Bone marrow aspirate smear
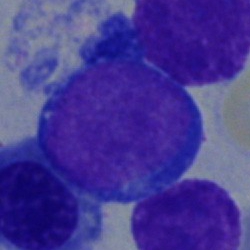Showing a proerythroblast.